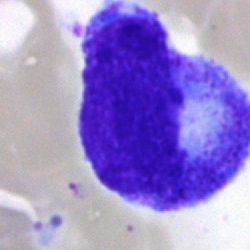
Q: Which cell type is shown here?
A: Progranulocyte.